250×250 px; bone marrow smear:
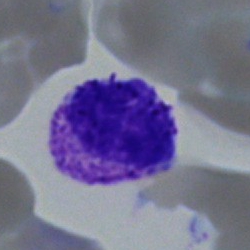Q: What cell is this?
A: Polymorphonuclear neutrophil.